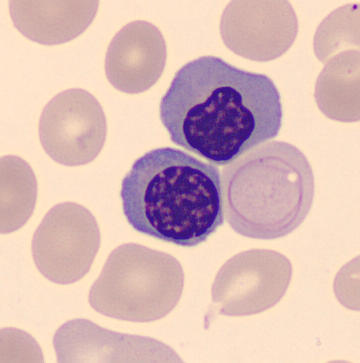 Specimen: peripheral blood film.
Cell type: normoblast.
Lineage: erythroid.